Bone marrow aspirate smear — 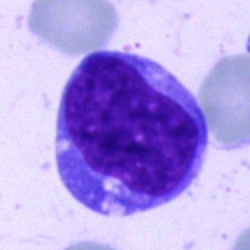Blast cell.